Bone marrow smear — 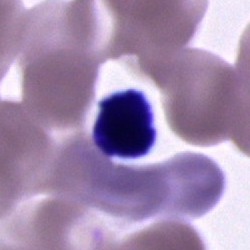Cell type = unidentifiable cell.